Bone marrow aspirate smear — 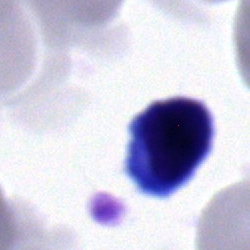

Q: What is the morphological classification of this cell?
A: A lymphocyte.